Bone marrow aspirate smear
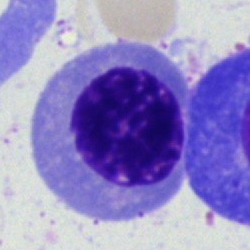
Cell at the center identified as an erythroblast.